Bone marrow smear:
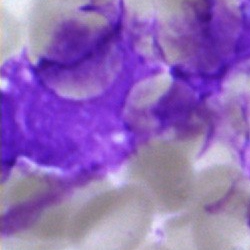Showing an artefact.